400 by 400 pixels. Peripheral blood smear: 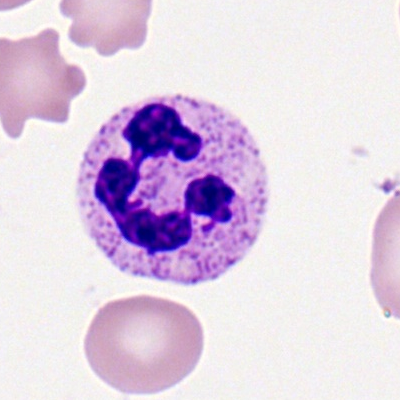

Morphology consistent with a segmented neutrophil.